Bone marrow aspirate smear:
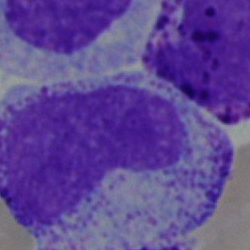
Cell at the center identified as a metamyelocyte.